Field centered on one cell · bone marrow smear · May-Grünwald-Giemsa stain.
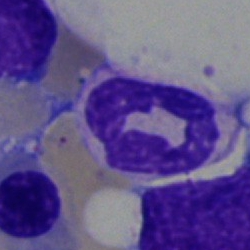 Q: What cell is this?
A: This is a segmented neutrophil.